Bone marrow smear.
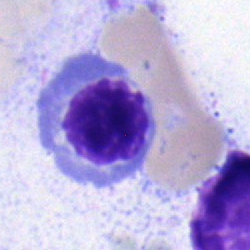

Showing a normoblast.